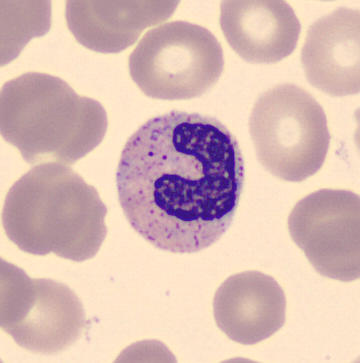{"cell_type": "band-form neutrophil"}